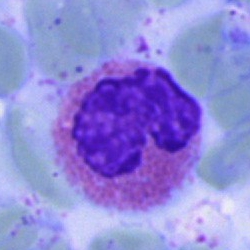 An eosinophil.